Bone marrow smear. Brightfield microscopy, 40× oil immersion. May-Grünwald-Giemsa/Pappenheim stain.
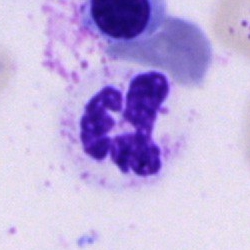 Neutrophil (segmented).